Bone marrow smear.
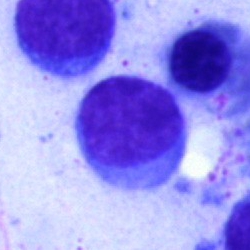

Lymphocyte.